May-Grünwald-Giemsa/Pappenheim stain. Bone marrow smear:
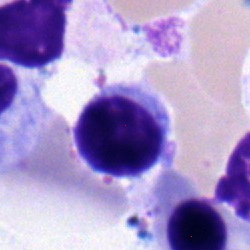
Cell: lymphocyte.